Peripheral blood smear.
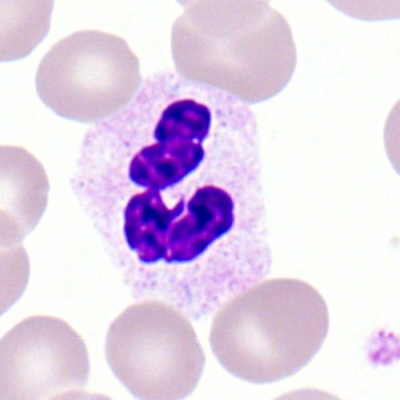The cell shown is a segmented neutrophil.